Peripheral blood smear. Cropped around one cell. Brightfield, 100× oil-immersion objective:
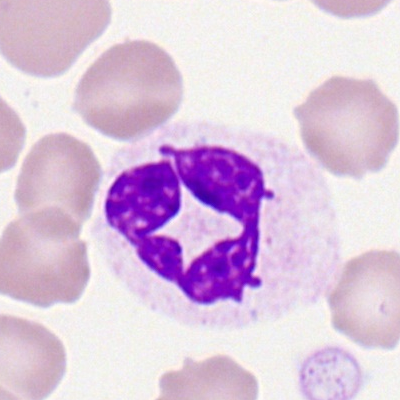 Impression — segmented neutrophil.